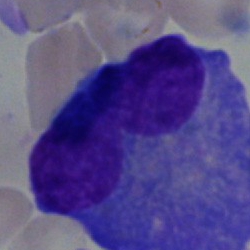
The morphological class is plasma cell.